Bone marrow aspirate smear — 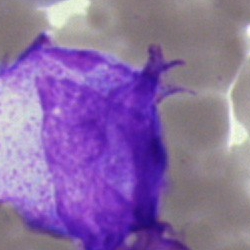

Q: Identify the cell.
A: Blast.